Bone marrow smear — 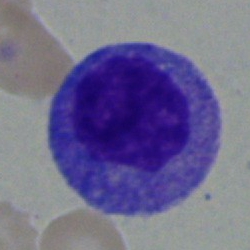
Specimen: bone marrow smear.
Cell type: myelocyte.
Lineage: myeloid.